Peripheral blood film.
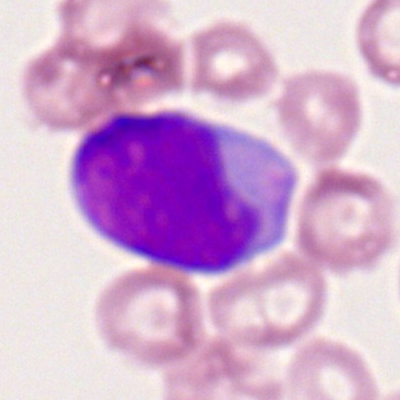 Specimen: peripheral blood film.
Classification: myeloid blast.
Lineage: myeloid.